Bone marrow aspirate smear:
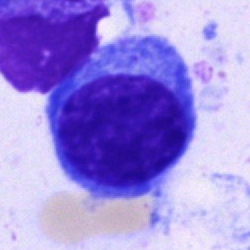

Morphology — lymphocyte.